Single-cell crop · bone marrow smear — 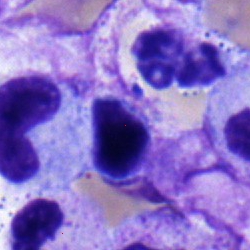

This is a lymphocyte.